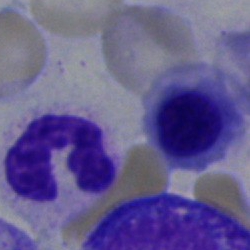Bone marrow smear showing a nucleated red blood cell.